Bone marrow aspirate smear; 40× oil immersion:
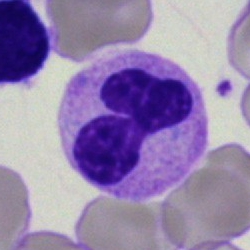Cell type — neutrophil (segmented).